May-Grünwald-Giemsa stain; bone marrow smear.
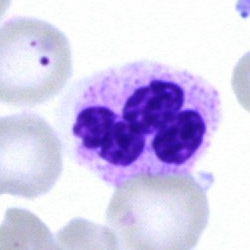Specimen: bone marrow smear.
Morphological class: segmented neutrophil.